Image size 250×250. Cropped around one cell. Bone marrow smear: 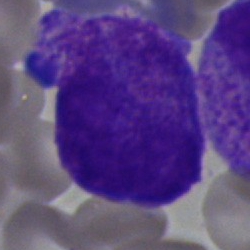 A blast.